Bone marrow aspirate smear:
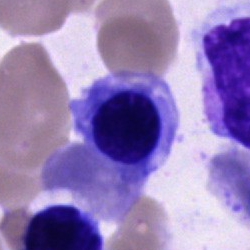 Q: Which cell type is shown here?
A: A normoblast.